Bone marrow aspirate smear:
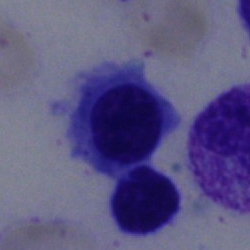 Cell: normoblast.